Bone marrow aspirate smear: 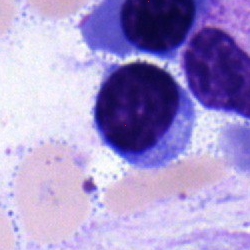

{"cell_type": "lymphocyte", "lineage": "lymphoid"}